Bone marrow smear — 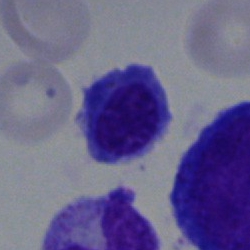 Morphology consistent with a normoblast.